Bone marrow aspirate smear: 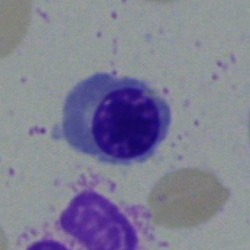
Showing a nucleated red blood cell.